Cropped around one cell · bone marrow aspirate smear
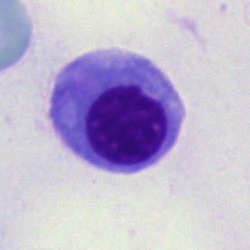

Classification — erythroblast.